Bone marrow aspirate smear · field centered on one cell
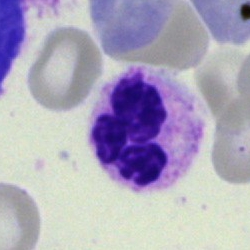 Morphology consistent with a neutrophil (segmented).